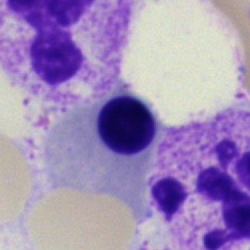 Q: What is the morphological classification of this cell?
A: It is an erythroblast.